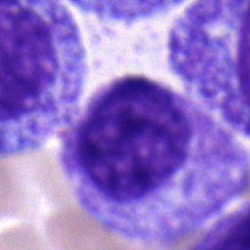 The cell shown is a myelocyte.